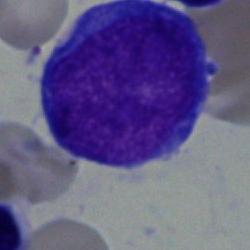Blast cell.